Bone marrow aspirate smear: 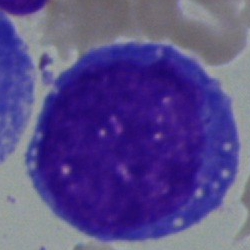Morphological class: blast cell.